400×400; peripheral blood film: 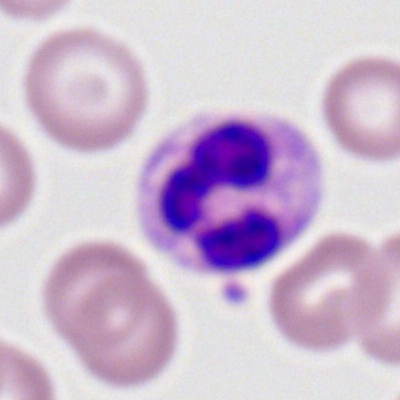 Morphology consistent with a neutrophil (segmented).